Bone marrow aspirate smear · brightfield, 40× oil-immersion objective: 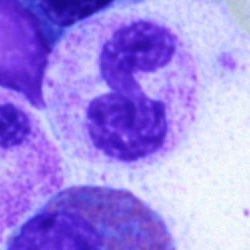Morphology consistent with a polymorphonuclear neutrophil.